250 by 250 pixels. Bone marrow smear.
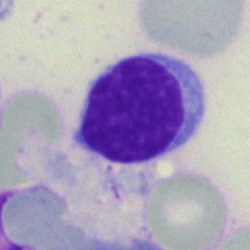{"cell_type": "lymphocyte"}